Peripheral blood film: 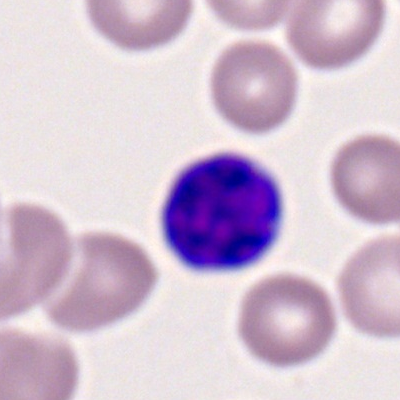
Q: What cell is this?
A: Lymphocyte.